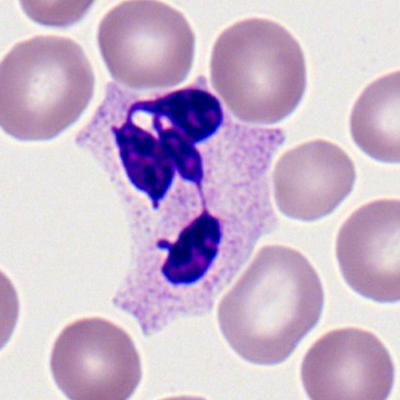The cell shown is a neutrophil (segmented).